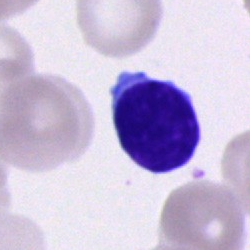
Specimen: bone marrow aspirate smear.
Classification: lymphocyte.
Lineage: lymphoid.